Bone marrow smear — 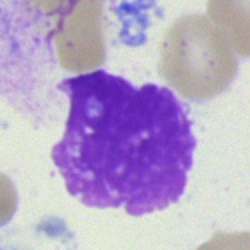

Morphology consistent with an artifact.